Bone marrow aspirate smear. Cell of interest centered in the field
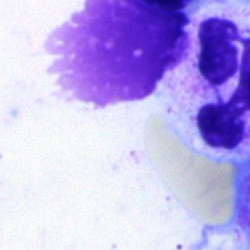

The morphological class is artifact.